May-Grünwald-Giemsa/Pappenheim stain · 250×250 px · bone marrow aspirate smear: 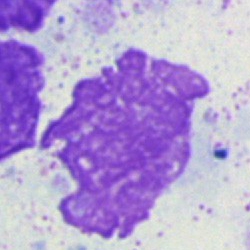Impression → artifact.